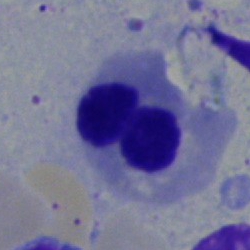
Specimen: bone marrow aspirate smear.
Cell: normoblast.
Lineage: erythroid.